Bone marrow smear; 40× objective, oil immersion — 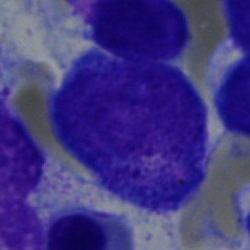
Specimen: bone marrow smear.
Cell type: promyelocyte.